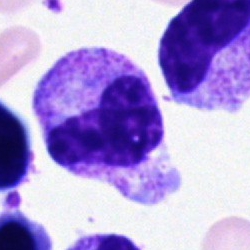
A metamyelocyte.